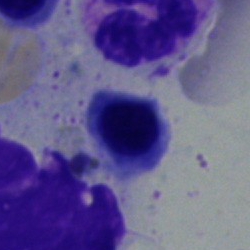

Impression → normoblast.